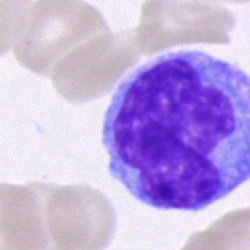

Q: Identify the cell.
A: This is a monocyte.